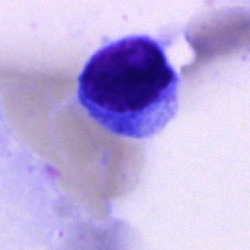

Cell type: lymphocyte.